Bone marrow aspirate smear: 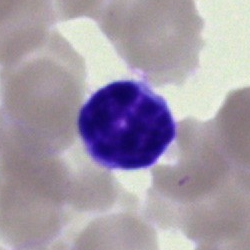

Lymphocyte.